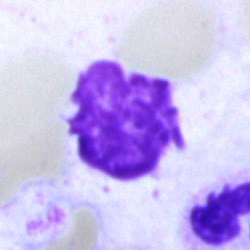 Morphology — artifact.